Bone marrow smear.
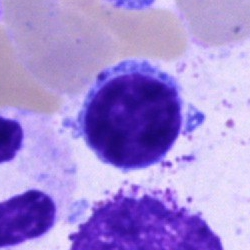
{"cell_type": "lymphocyte", "lineage": "lymphoid"}